Bone marrow aspirate smear · 250×250 px: 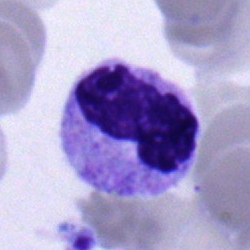 Plasmacyte.